Bone marrow smear; 40× objective, oil immersion
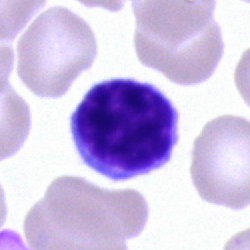

Morphological class: lymphocyte.